Pappenheim-stained; 250 by 250 pixels; bone marrow smear: 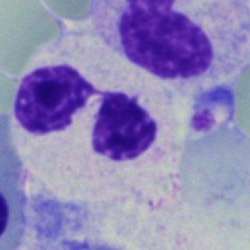{"cell_type": "segmented neutrophil"}